Bone marrow smear — 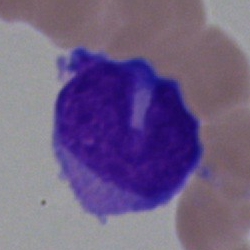 Q: What is the morphological classification of this cell?
A: A monocyte.